Peripheral blood smear.
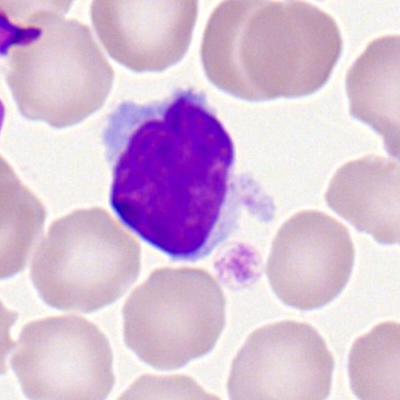 Specimen: peripheral blood smear.
Morphological class: typical lymphocyte.
Lineage: lymphoid.